250×250 · bone marrow aspirate smear.
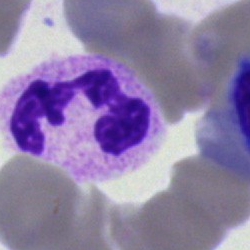

Impression → polymorphonuclear neutrophil.